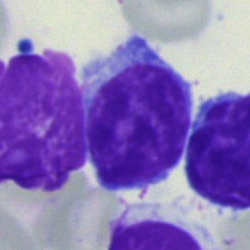Morphology consistent with a lymphocyte.